Bone marrow aspirate smear
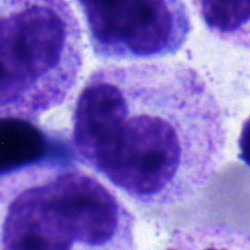 Morphology — metamyelocyte.